Bone marrow aspirate smear.
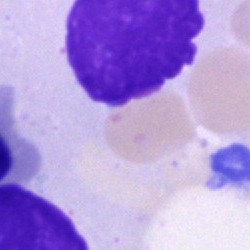Cell type: artefact.